Bone marrow smear; May-Grünwald-Giemsa stain
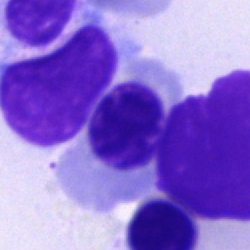 Morphology — nucleated red blood cell.